Bone marrow aspirate smear
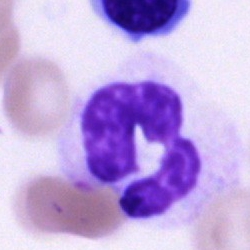 Cell type = neutrophil (segmented).